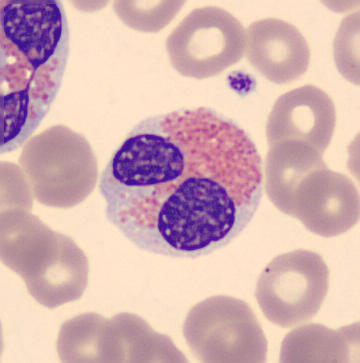

Acquisition: Peripheral blood film; field centered on one cell; image size 360×363.
Q: Which cell type is shown here?
A: Eosinophil.